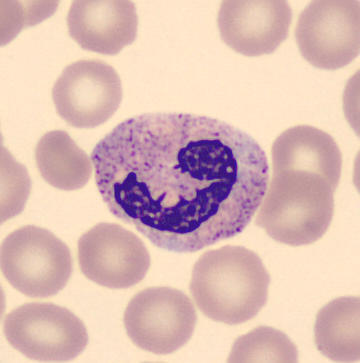
Impression — segmented neutrophil.